Bone marrow smear.
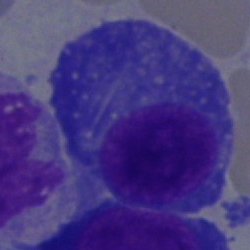

Showing a plasmacyte.